Bone marrow aspirate smear; cropped around one cell; brightfield microscopy, 40× oil immersion
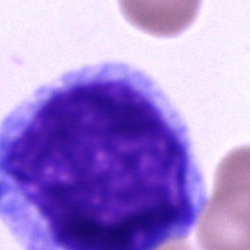

An unidentifiable cell.